Field centered on one cell. MGG-stained. Bone marrow smear: 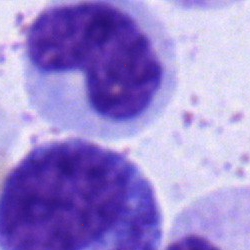Q: What is the morphological classification of this cell?
A: Metamyelocyte.